Bone marrow smear. 250×250 px. Cropped around one cell:
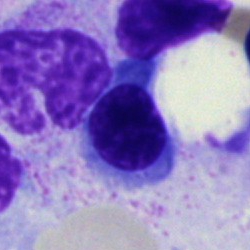
The cell shown is an erythroblast.